Bone marrow aspirate smear — 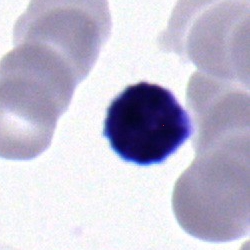

Q: Which cell type is shown here?
A: This is a lymphocyte.